Bone marrow aspirate smear
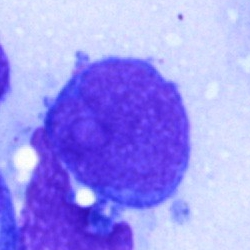

A blast.